Bone marrow aspirate smear.
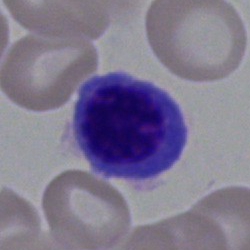 Morphology → nucleated red cell.